250 by 250 pixels. Bone marrow aspirate smear:
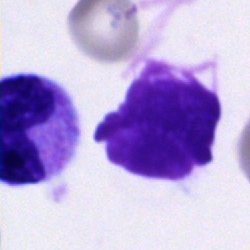
{"cell_type": "artefact"}